Bone marrow aspirate smear — 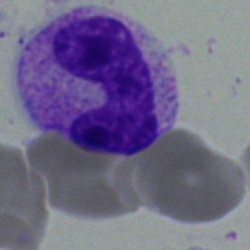
Q: Identify the cell.
A: This is a stab cell.